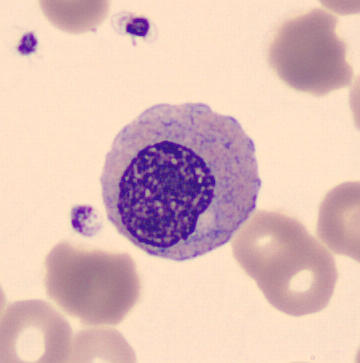

Classification = myelocyte. Peripheral blood smear.